Bone marrow aspirate smear:
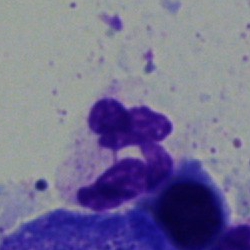
{"cell_type": "neutrophil (segmented)"}